Bone marrow aspirate smear. Pappenheim-stained: 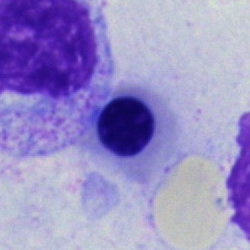Cell: normoblast.